May-Grünwald-Giemsa/Pappenheim stain; bone marrow smear; 250×250 px — 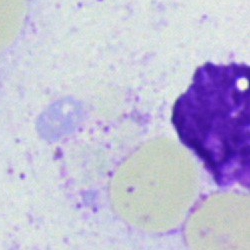

Showing an artifact.